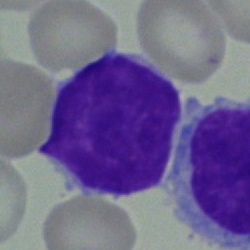

The morphological class is lymphocyte.